Bone marrow smear: 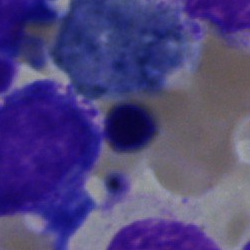Specimen: bone marrow smear.
Cell: nucleated red blood cell.
Lineage: erythroid.